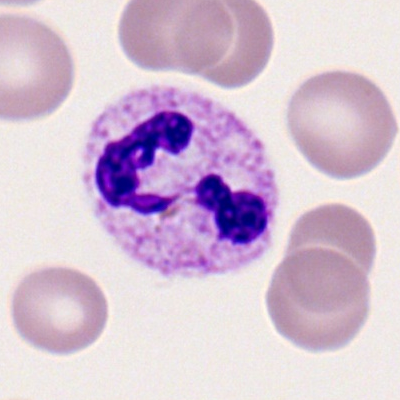Q: What type of cell is this?
A: Segmented neutrophil.